Bone marrow smear: 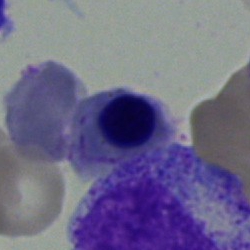
Morphology — nucleated red cell.